Bone marrow aspirate smear:
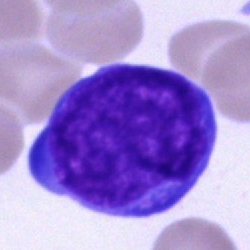

Q: Identify the cell.
A: A blast.